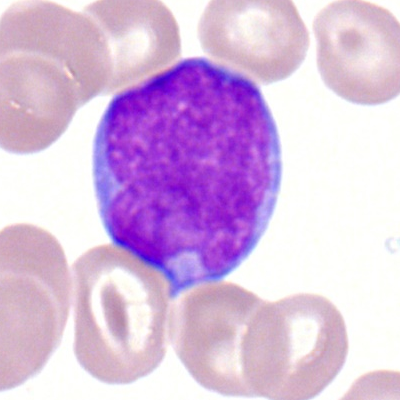 Cell = myeloblast.